Bone marrow aspirate smear: 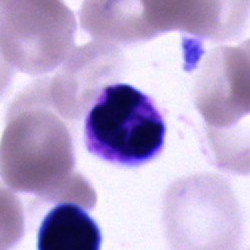
Q: What is the morphological classification of this cell?
A: This is an unidentifiable cell.